Bone marrow smear: 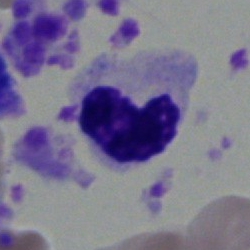A segmented neutrophil.